Bone marrow aspirate smear
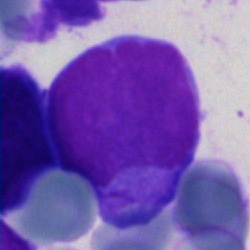 Specimen: bone marrow aspirate smear.
Classification: blast.